Peripheral blood smear: 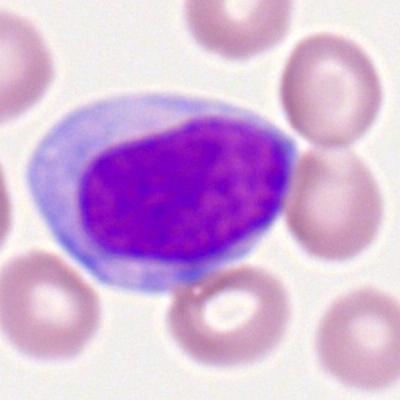 Specimen: peripheral blood film.
Cell: myeloblast.